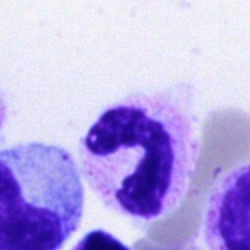

The cell type is band neutrophil.